MGG-stained · bone marrow aspirate smear — 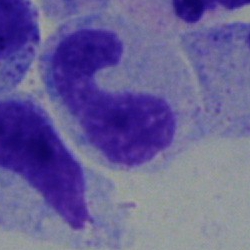

Cell type = band neutrophil.